Bone marrow smear
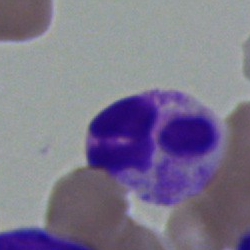{"cell_type": "segmented neutrophil", "lineage": "myeloid"}